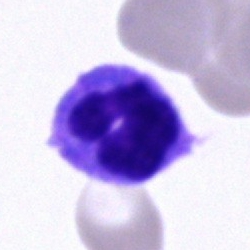

Single-cell crop from a bone marrow smear: monocyte.